Bone marrow aspirate smear
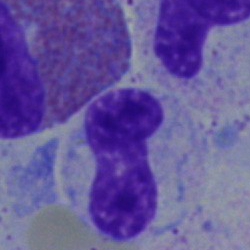 Stab cell.